Bone marrow smear. Image size 250×250
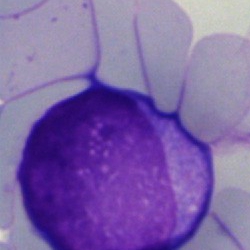 The cell shown is a blast.